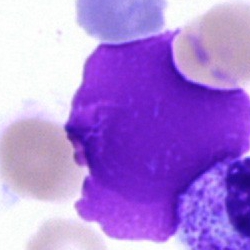
Bone marrow smear showing an artifact.